250×250 · 40× objective, oil immersion · bone marrow smear: 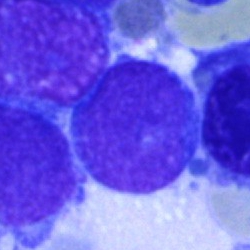
Showing a blast cell.